Bone marrow aspirate smear. 40× oil immersion:
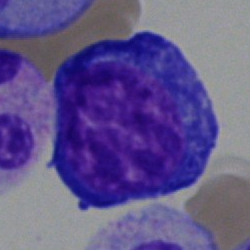

Q: What cell is this?
A: It is a proerythroblast.